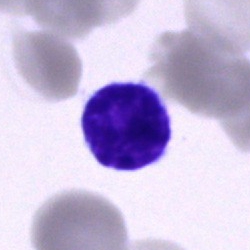 {"cell_type": "lymphocyte", "lineage": "lymphoid"}